Bone marrow aspirate smear
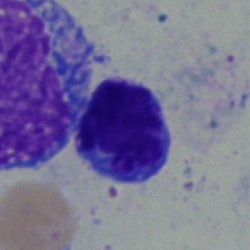
Q: What cell is this?
A: A lymphocyte.